Bone marrow aspirate smear · MGG-stained
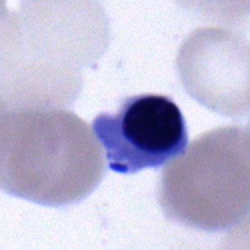
Morphological class — nucleated red cell.